Pappenheim-stained; 40× oil immersion; bone marrow aspirate smear.
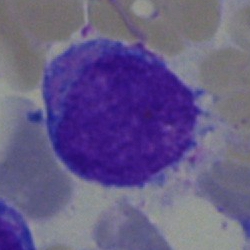
Morphology consistent with a blast cell.